Bone marrow aspirate smear — 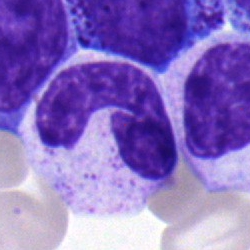 Specimen: bone marrow aspirate smear.
Classification: neutrophil (band).